Pappenheim-stained. Bone marrow aspirate smear
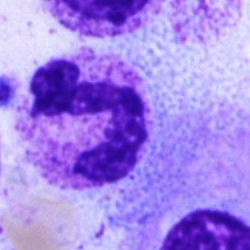{"cell_type": "polymorphonuclear neutrophil", "lineage": "myeloid"}